Bone marrow smear.
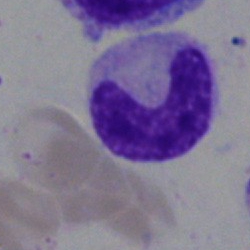Morphology — band neutrophil.